Bone marrow aspirate smear:
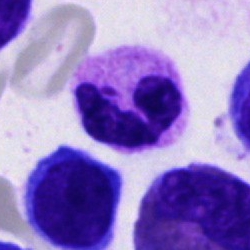 Q: Identify the cell.
A: This is a polymorphonuclear neutrophil.